Bone marrow aspirate smear. Brightfield microscopy, 40× oil immersion. Image size 250×250 — 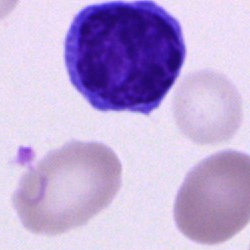A lymphocyte.